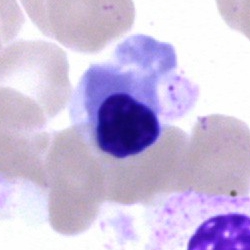
Specimen: bone marrow smear.
Cell type: nucleated red cell.
Lineage: erythroid.